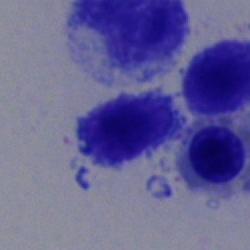 Lymphocyte.